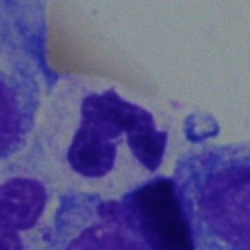Neutrophil (segmented).